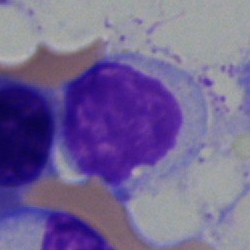

Showing a lymphocyte.